Bone marrow aspirate smear
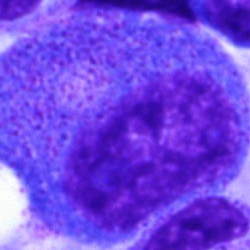
Morphological class — promyelocyte.